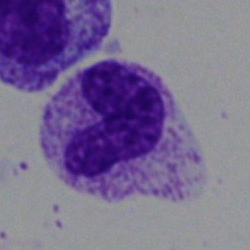 Cell type = band neutrophil.